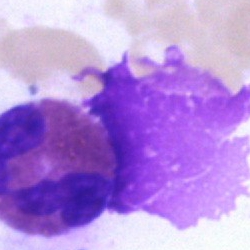

Q: What is the morphological classification of this cell?
A: It is an eosinophilic granulocyte.